Peripheral blood film: 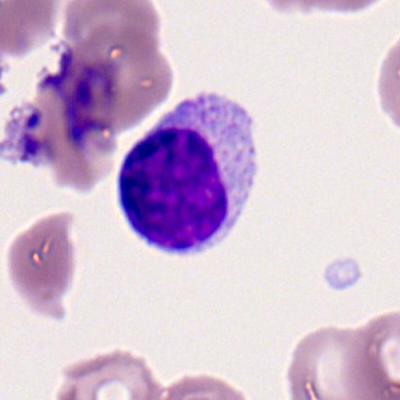This is a lymphocyte.